Peripheral blood film. 400 by 400 pixels. Single-cell crop: 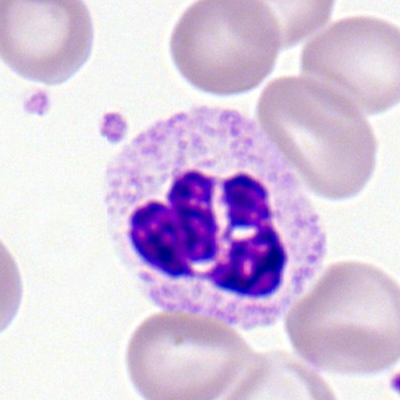
Morphology → neutrophil (segmented).